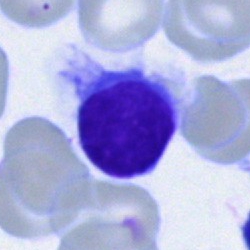Specimen: bone marrow smear.
Classification: lymphocyte.
Lineage: lymphoid.